Peripheral blood film: 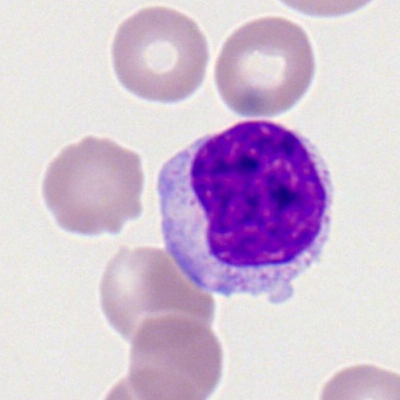Cell: typical lymphocyte.